Peripheral blood film. Field centered on one cell: 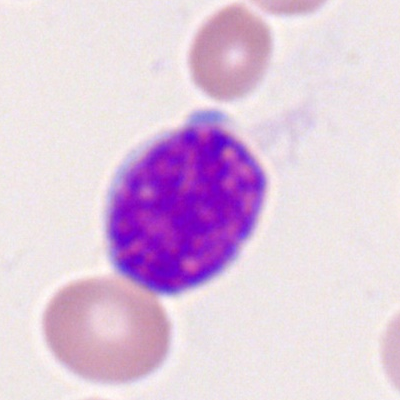 Morphology consistent with a typical lymphocyte.